Bone marrow aspirate smear.
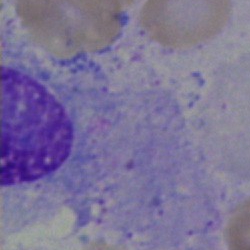An artefact.